Bone marrow aspirate smear: 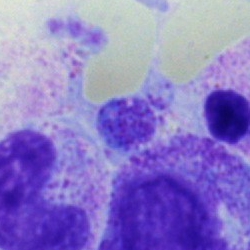Morphology → unidentifiable cell.